Brightfield microscopy, 40× oil immersion; bone marrow smear.
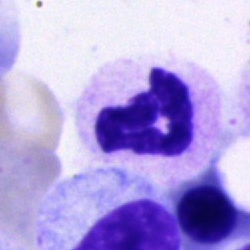 Cell — neutrophil (segmented).